Bone marrow aspirate smear · brightfield, 40× oil-immersion objective · cropped around one cell:
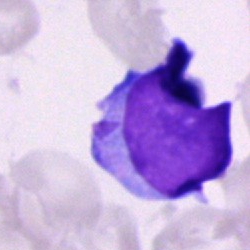 Q: What is the morphological classification of this cell?
A: This is a blast cell.